Bone marrow aspirate smear
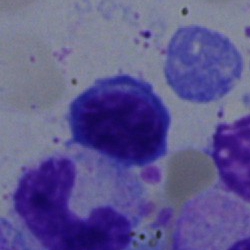 Lymphocyte.